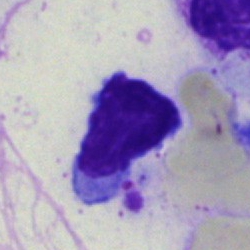 Morphology consistent with a lymphocyte.